Bone marrow aspirate smear; MGG-stained — 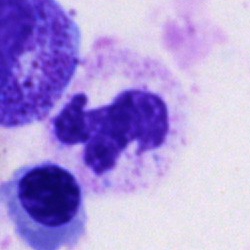
Specimen: bone marrow aspirate smear.
Cell type: polymorphonuclear neutrophil.
Lineage: myeloid.